Field centered on one cell; bone marrow aspirate smear; May-Grünwald-Giemsa/Pappenheim stain
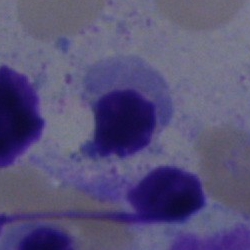

Morphological class — nucleated red blood cell.